Bone marrow aspirate smear; MGG-stained — 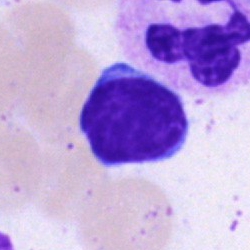 A lymphocyte.